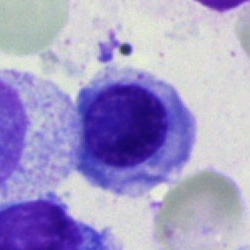 Morphology — normoblast.